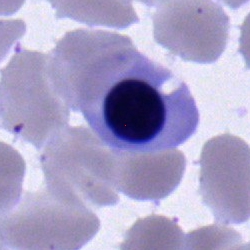 Single-cell crop from a bone marrow smear: normoblast.